Bone marrow smear: 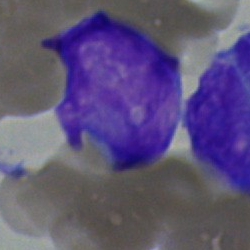{"cell_type": "blast cell"}